Bone marrow smear:
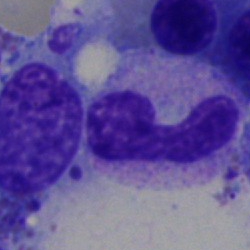
Q: What cell is this?
A: A band-form neutrophil.